Bone marrow aspirate smear · cropped around one cell · MGG-stained
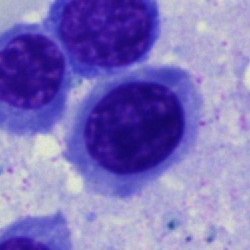

Q: What is the morphological classification of this cell?
A: It is a normoblast.